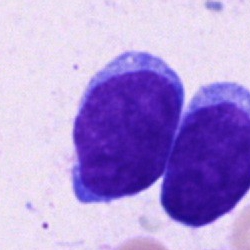 The cell is blast cell.